Bone marrow smear. Cell of interest centered in the field. Brightfield microscopy, 40× oil immersion — 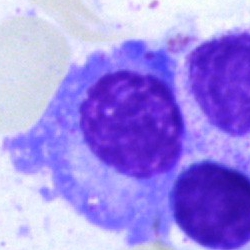 Cell — plasmacyte.